Field centered on one cell · bone marrow smear.
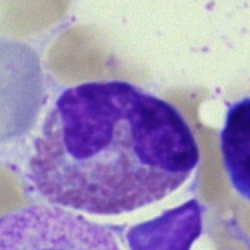 Morphology → eosinophilic granulocyte.